Bone marrow smear — 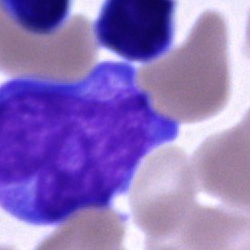Q: What type of cell is this?
A: It is a blast.